May-Grünwald-Giemsa/Pappenheim stain; image size 250×250; bone marrow smear: 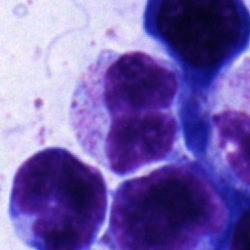
Showing a neutrophil (band).